Bone marrow smear
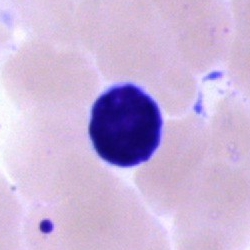 This is a lymphocyte.